250 by 250 pixels. Bone marrow smear:
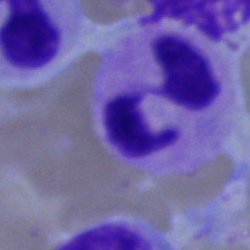 Q: Identify the cell.
A: It is a segmented neutrophil.